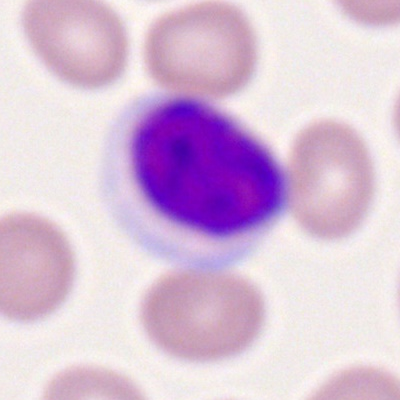The morphological class is typical lymphocyte.